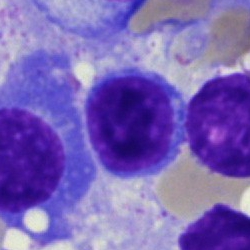
{"cell_type": "lymphocyte", "lineage": "lymphoid"}